Bone marrow smear · brightfield microscopy, 40× oil immersion · May-Grünwald-Giemsa stain:
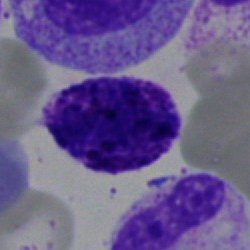 Impression → basophil.